Bone marrow aspirate smear
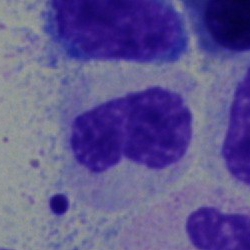 Morphology → metamyelocyte.